Bone marrow aspirate smear — 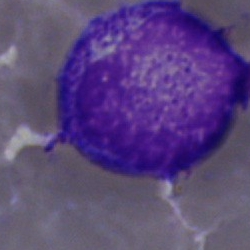 Impression — promyelocyte.